Bone marrow smear — 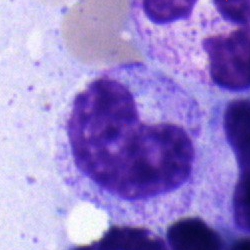Impression — metamyelocyte.